Bone marrow aspirate smear: 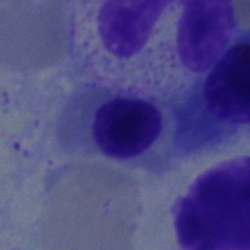 Specimen: bone marrow aspirate smear.
Classification: nucleated red blood cell.
Lineage: erythroid.